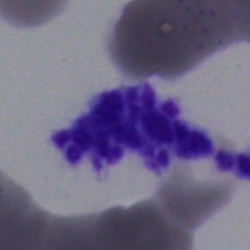
This is an artefact.